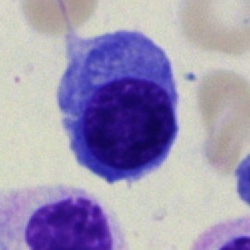
Cell at the center identified as an erythroblast.